Field centered on one cell · bone marrow smear — 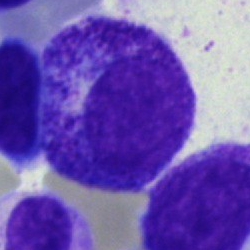

The cell shown is a progranulocyte.